Bone marrow aspirate smear — 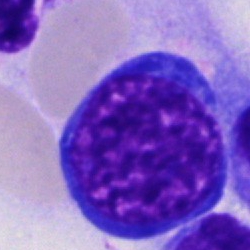 Morphology — erythroblast.